Single-cell crop · bone marrow smear
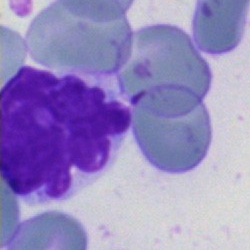

Classification — artifact.